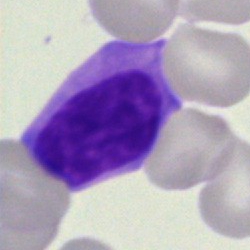
Specimen: bone marrow aspirate smear.
Classification: lymphocyte.